Bone marrow aspirate smear
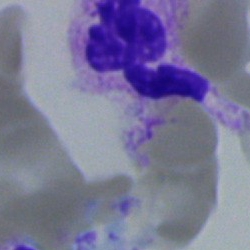Specimen: bone marrow smear.
Cell: segmented neutrophil.
Lineage: myeloid.